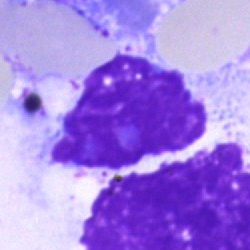 Single-cell crop from a bone marrow smear: artifact.